May-Grünwald-Giemsa/Pappenheim stain; brightfield, 40× oil-immersion objective; bone marrow smear
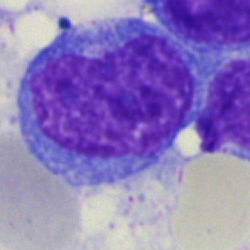 Impression — blast cell.